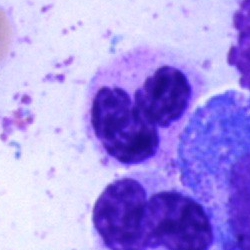
Morphology — segmented neutrophil.